Bone marrow aspirate smear
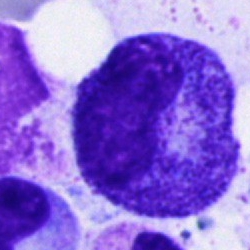

Classification: promyelocyte.